Bone marrow smear — 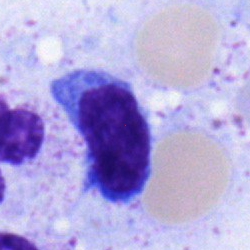
Impression → lymphocyte.